Bone marrow aspirate smear · 250×250
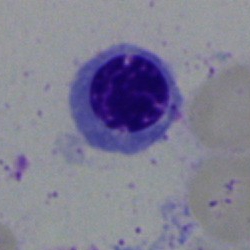
Q: Identify the cell.
A: Erythroblast.